40× oil immersion. Bone marrow smear — 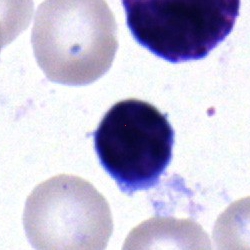Morphology consistent with a lymphocyte.